Peripheral blood film:
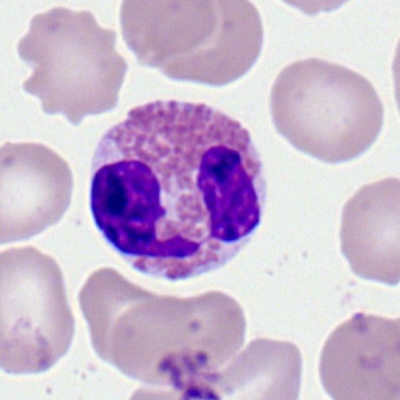Showing an eosinophilic granulocyte.